Bone marrow smear. Field centered on one cell. Pappenheim-stained.
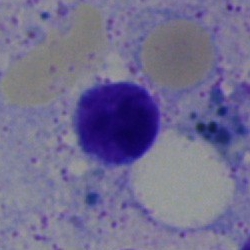 Cell type: lymphocyte.